Bone marrow aspirate smear: 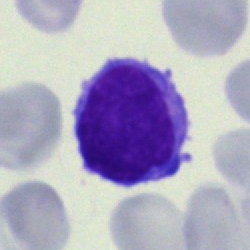Q: What is the morphological classification of this cell?
A: Lymphocyte.